Peripheral blood film: 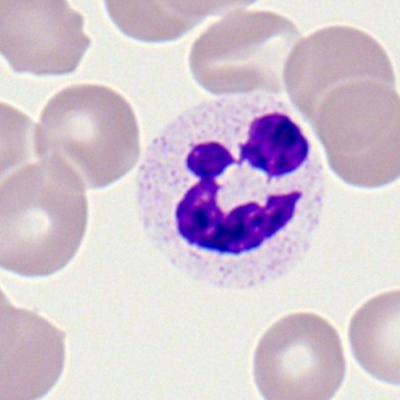 Q: What is the morphological classification of this cell?
A: Polymorphonuclear neutrophil.